Peripheral blood film. Romanowsky-type stain
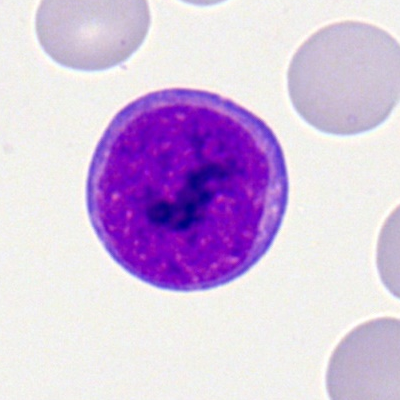Cell at the center identified as a myeloid blast.